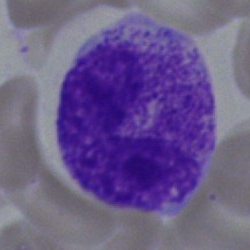

Specimen: bone marrow aspirate smear.
Cell: band-form neutrophil.